Bone marrow aspirate smear: 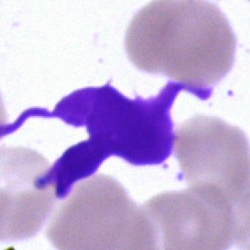 Morphology consistent with an artefact.